Bone marrow aspirate smear.
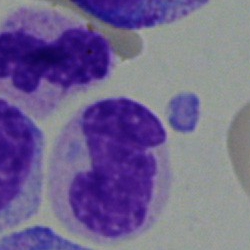A neutrophil (band).